Bone marrow aspirate smear
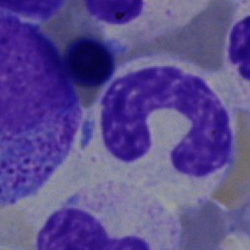Specimen: bone marrow smear.
Cell: band-form neutrophil.